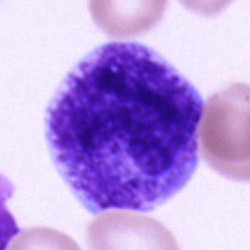

This is a progranulocyte.